250 by 250 pixels · bone marrow smear
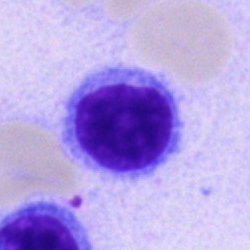
Specimen: bone marrow aspirate smear.
Cell: lymphocyte.